Single-cell crop; Pappenheim-stained; bone marrow aspirate smear:
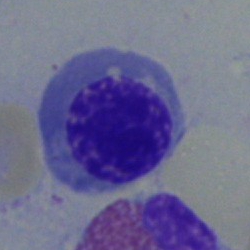

Specimen: bone marrow aspirate smear.
Cell: normoblast.